Peripheral blood smear. 400×400: 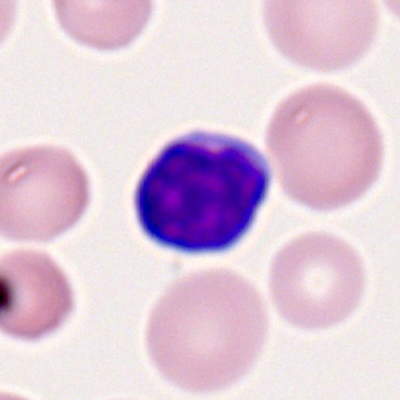Morphological class — lymphocyte.